Single-cell crop · bone marrow aspirate smear · May-Grünwald-Giemsa/Pappenheim stain:
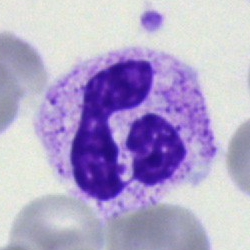
Morphology consistent with a segmented neutrophil.